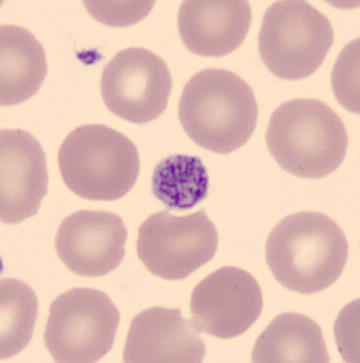

Identified as a thrombocyte. Preparation: Peripheral blood film.